Image size 250×250 · bone marrow smear: 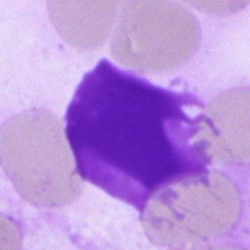

Specimen: bone marrow aspirate smear.
Cell: artifact.